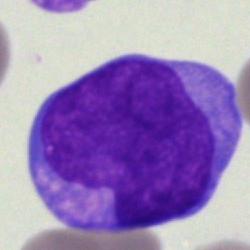
A blast.